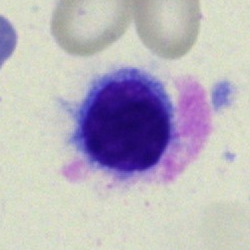Q: What cell is this?
A: A hairy cell.